Bone marrow aspirate smear.
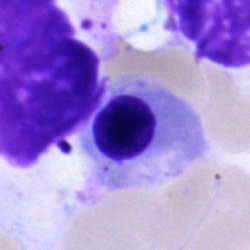

{"cell_type": "nucleated red cell", "lineage": "erythroid"}